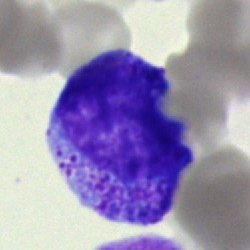Classification — promyelocyte.